Field centered on one cell · bone marrow smear:
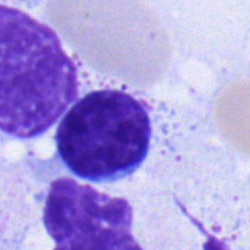

Cell at the center identified as a lymphocyte.